Bone marrow aspirate smear:
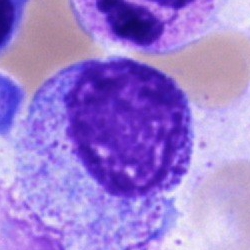
Classification: progranulocyte.